Bone marrow aspirate smear: 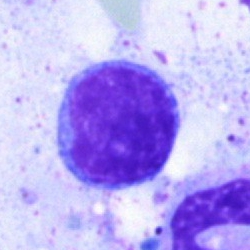
Specimen: bone marrow smear.
Morphological class: lymphocyte.
Lineage: lymphoid.